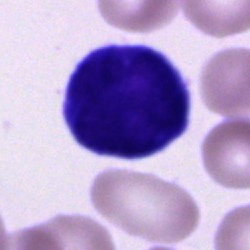
This is an unidentifiable cell.